Bone marrow smear — 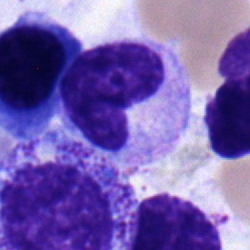
{"cell_type": "neutrophil (band)", "lineage": "myeloid"}